Bone marrow smear: 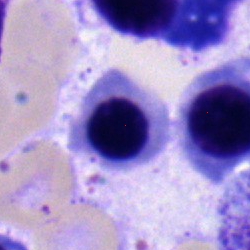
Q: What is the morphological classification of this cell?
A: Nucleated red cell.